Bone marrow smear — 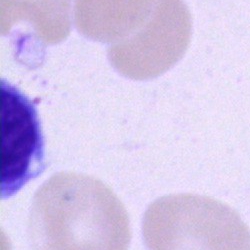

{"cell_type": "artifact"}